Bone marrow aspirate smear: 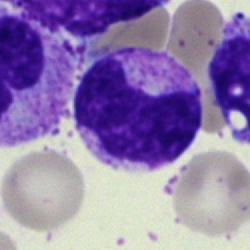

Morphological class = band neutrophil.